Peripheral blood smear. 400 by 400 pixels — 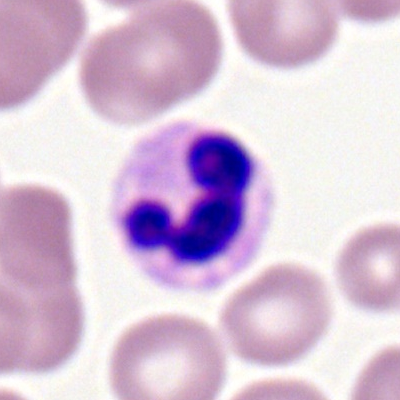 The cell shown is a neutrophil (segmented).